Bone marrow aspirate smear: 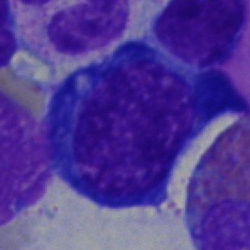Cell: normoblast.